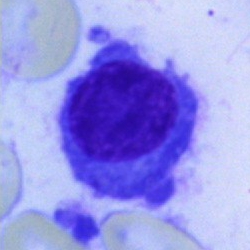
Classification = plasma cell.